Peripheral blood smear: 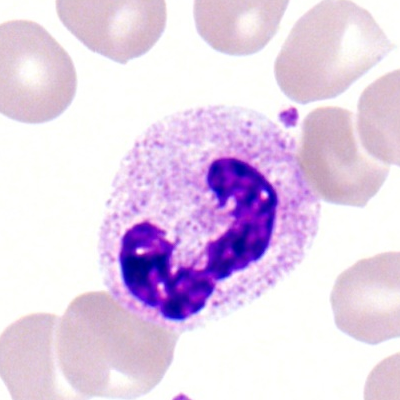 Segmented neutrophil.